MGG-stained · bone marrow smear:
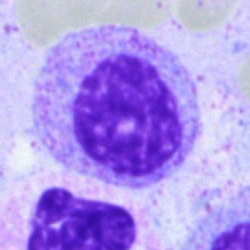

{"cell_type": "myelocyte"}